Single-cell crop; bone marrow smear.
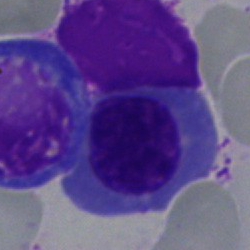

Q: Which cell type is shown here?
A: This is a nucleated red blood cell.